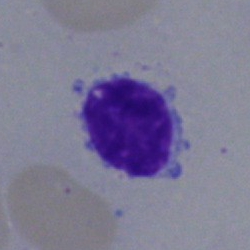

Impression — lymphocyte.